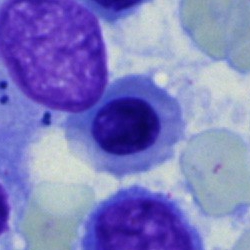Morphological class — nucleated red cell.